May-Grünwald-Giemsa stain · bone marrow aspirate smear
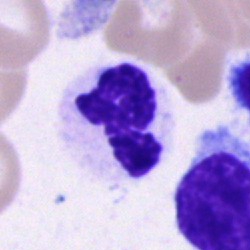

A neutrophil (segmented).